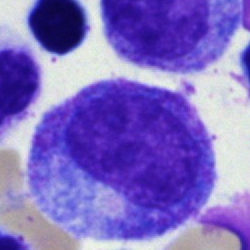 Cell = progranulocyte.